CellaVision DM96. Field centered on one cell. Peripheral blood film.
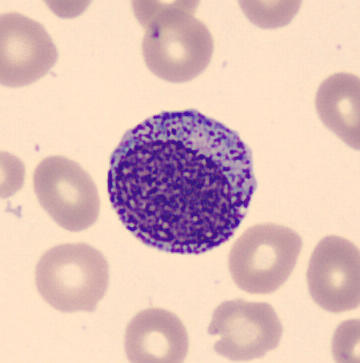
Promyelocyte.